40× oil immersion; bone marrow aspirate smear — 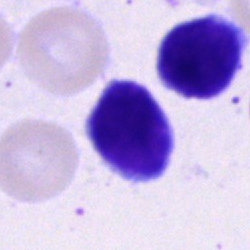

Classification = lymphocyte.